Bone marrow smear:
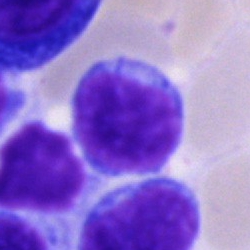 The cell type is lymphocyte.